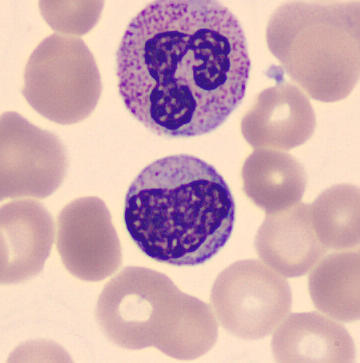Preparation: Peripheral blood smear. Q: What is the morphological classification of this cell?
A: Metamyelocyte.